Bone marrow smear:
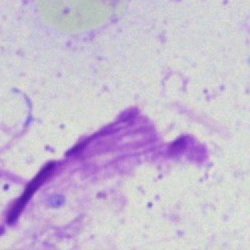
Classification = artefact.